Bone marrow aspirate smear.
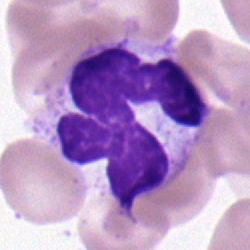This is a polymorphonuclear neutrophil.